Bone marrow aspirate smear
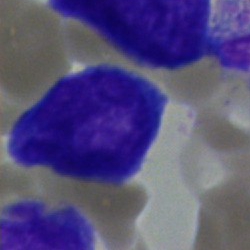 Morphology — blast.